Bone marrow smear — 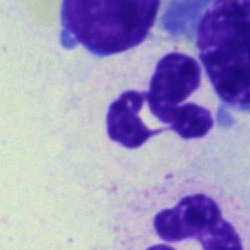

Neutrophil (segmented).